Cropped around one cell; peripheral blood film; Romanowsky stain:
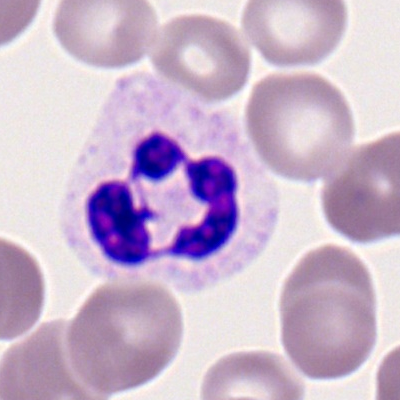

Q: What type of cell is this?
A: A segmented neutrophil.